Peripheral blood film
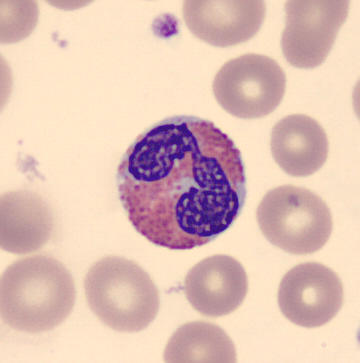 This is an eosinophilic granulocyte.